Cell of interest centered in the field. MGG-stained. Bone marrow smear — 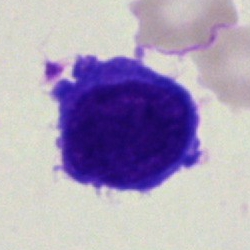
Classification: blast.